Bone marrow smear — 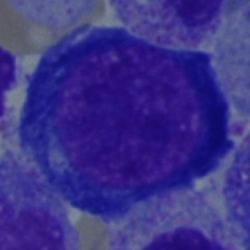Showing a pronormoblast.